Image size 250×250. Pappenheim-stained. Bone marrow smear — 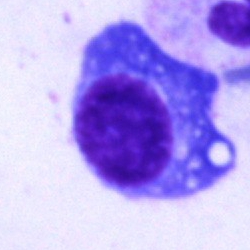

Q: Identify the cell.
A: This is a plasmacyte.